Peripheral blood film; cell of interest centered in the field; Romanowsky-type stain — 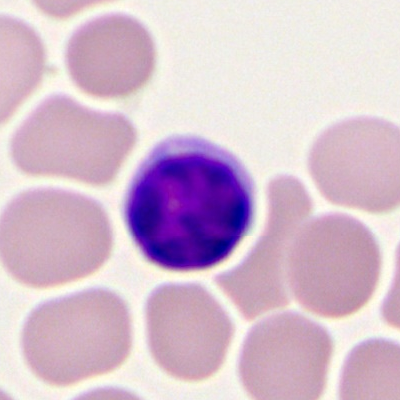

Q: Which cell type is shown here?
A: A lymphocyte.